Peripheral blood film.
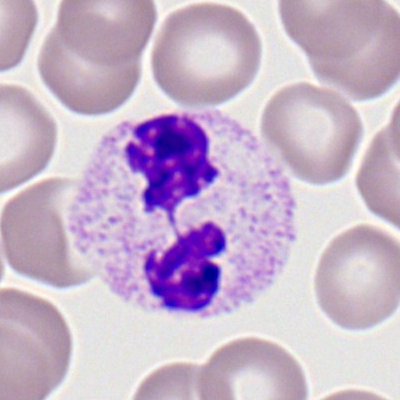

Morphology → neutrophil (segmented).